Bone marrow smear · Pappenheim-stained:
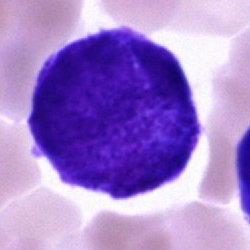

Cell type = blast.